Bone marrow smear — 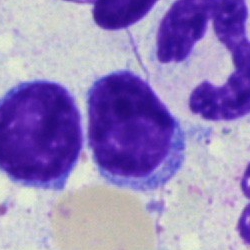
Specimen: bone marrow aspirate smear.
Cell type: lymphocyte.
Lineage: lymphoid.